40× oil immersion; image size 250×250; bone marrow smear: 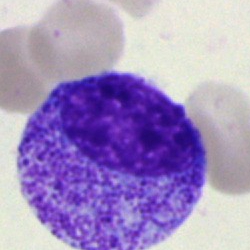

Morphology consistent with a myelocyte.